Bone marrow aspirate smear: 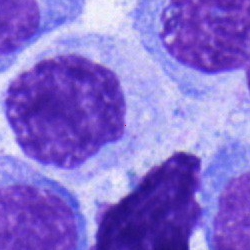 Q: Identify the cell.
A: A myelocyte.